Bone marrow smear
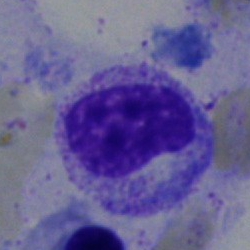A metamyelocyte.